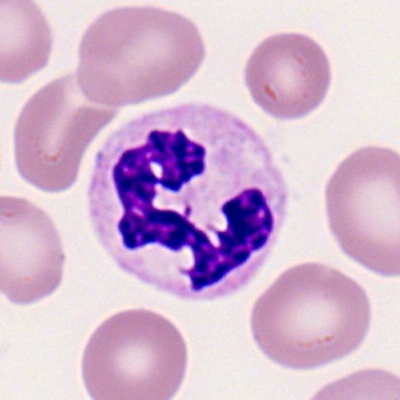 Q: What cell is this?
A: Polymorphonuclear neutrophil.